Bone marrow smear. 40× oil immersion:
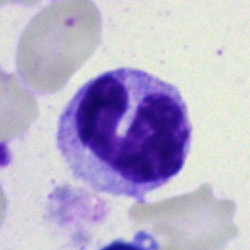The morphological class is band-form neutrophil.